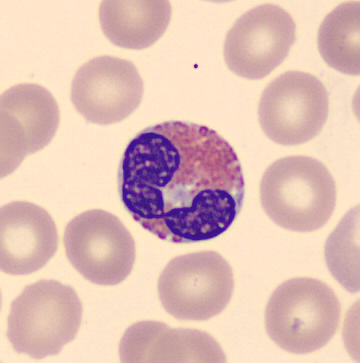 Cell: eosinophilic granulocyte.
Field centered on one cell; 360×363; peripheral blood film.